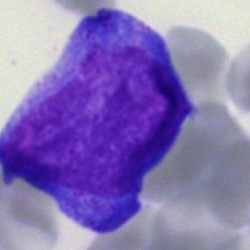Morphology consistent with a progranulocyte.